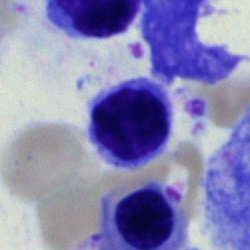
Q: What cell is this?
A: A nucleated red cell.